Bone marrow aspirate smear
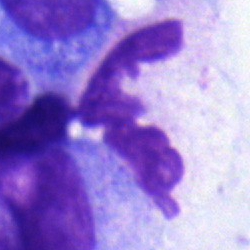 Q: What cell is this?
A: It is a polymorphonuclear neutrophil.